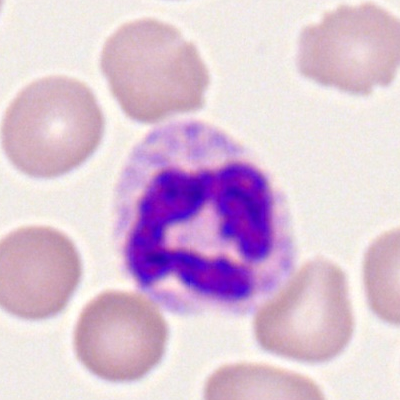

Cell type — segmented neutrophil.